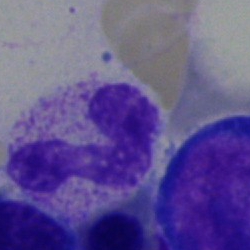
Morphology → neutrophil (segmented).